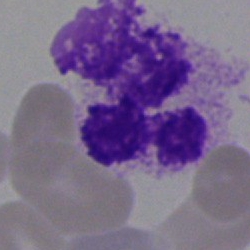

Showing an artefact.